Bone marrow smear: 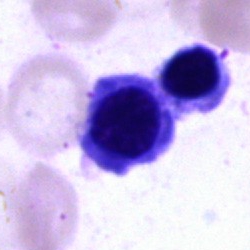 Q: What is shown here?
A: It is a nucleated red blood cell.